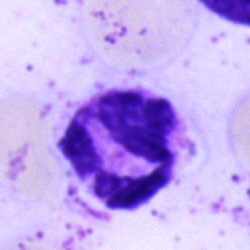

Q: What cell is this?
A: It is a segmented neutrophil.